Peripheral blood smear; 100× objective, oil immersion
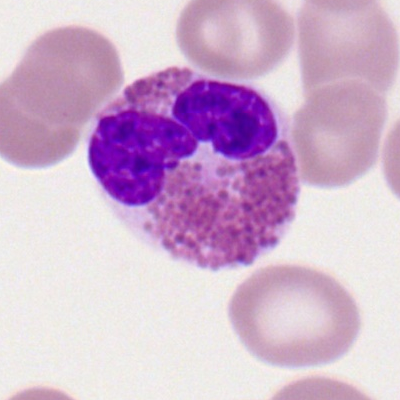

Q: What type of cell is this?
A: Eosinophilic granulocyte.